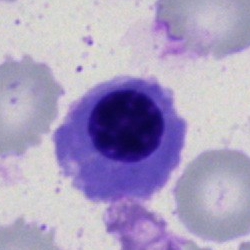Morphology — normoblast.